Bone marrow smear. Single-cell crop — 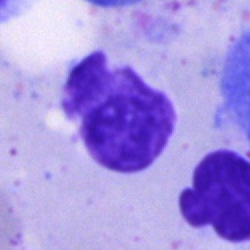Specimen: bone marrow aspirate smear.
Cell: artefact.